May-Grünwald-Giemsa stain. Bone marrow smear — 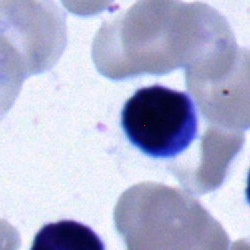

Specimen: bone marrow smear.
Cell: lymphocyte.